Bone marrow smear; cropped around one cell — 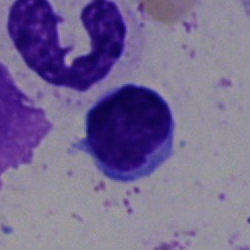
A lymphocyte.